40× objective, oil immersion · May-Grünwald-Giemsa stain · bone marrow smear
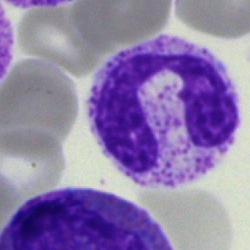Cell = polymorphonuclear neutrophil.